Bone marrow aspirate smear · 250×250: 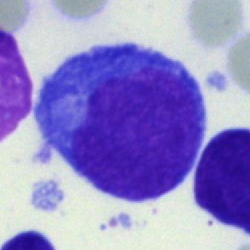
Specimen: bone marrow smear.
Morphological class: blast.